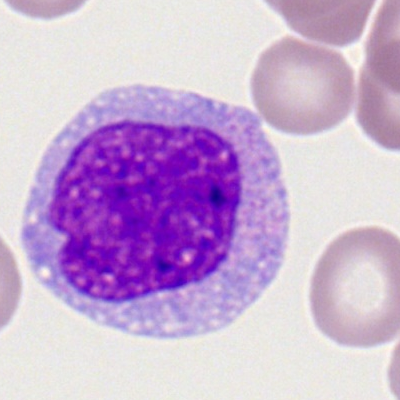 Peripheral blood film, cell at the center — monocyte.